Image size 250×250. Bone marrow aspirate smear:
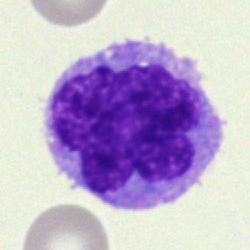 {"cell_type": "monocyte", "lineage": "myeloid"}